Image size 250×250; bone marrow aspirate smear; MGG-stained — 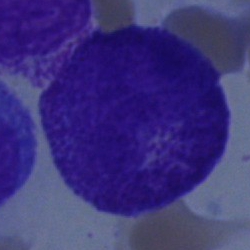
Morphological class: progranulocyte.